Bone marrow smear · 250×250 px · brightfield, 40× oil-immersion objective
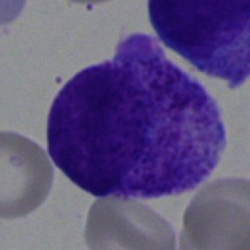
Morphological class — blast cell.